Peripheral blood film
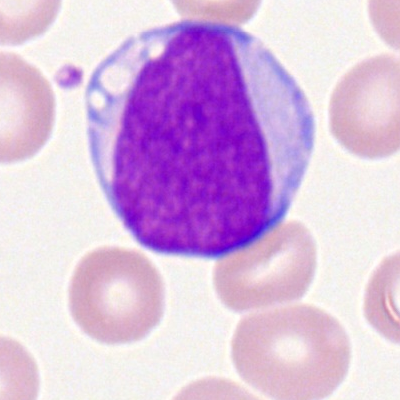

Q: Identify the cell.
A: A myeloid blast.